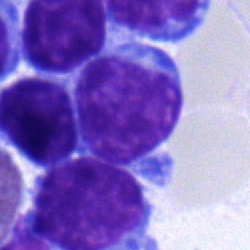
Q: What type of cell is this?
A: Lymphocyte.